Pappenheim-stained. 250×250 px. Bone marrow aspirate smear — 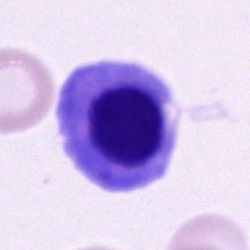

Showing a nucleated red cell.